Bone marrow smear: 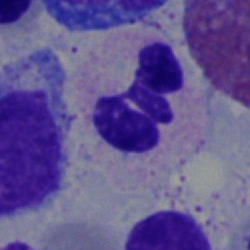Cell at the center identified as a segmented neutrophil.